Cell of interest centered in the field · bone marrow aspirate smear
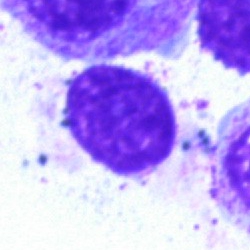
Morphological class = lymphocyte.